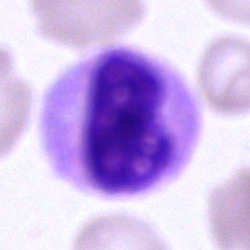
The cell is unidentifiable cell.